Bone marrow aspirate smear; Pappenheim-stained — 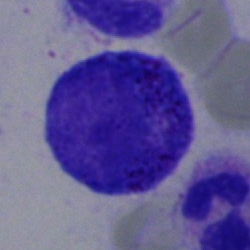

This is a promyelocyte.